Bone marrow aspirate smear — 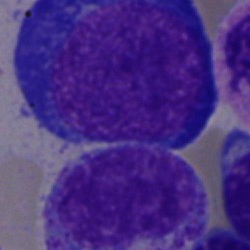
Showing a pronormoblast.